Bone marrow aspirate smear; 40× oil immersion; field centered on one cell
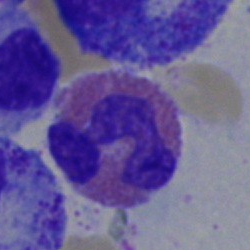
Morphological class — eosinophilic granulocyte.